Bone marrow aspirate smear:
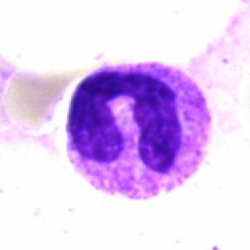
Cell at the center identified as a segmented neutrophil.